Bone marrow smear — 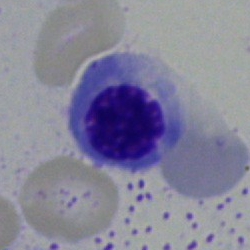Specimen: bone marrow smear.
Cell: nucleated red cell.
Lineage: erythroid.